Bone marrow aspirate smear. Brightfield microscopy, 40× oil immersion. May-Grünwald-Giemsa/Pappenheim stain.
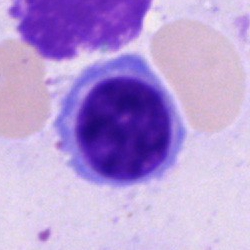
Impression → lymphocyte.